Bone marrow smear · 250×250 · 40× oil immersion: 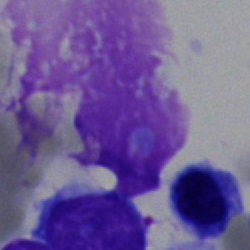

Impression — artefact.